Bone marrow aspirate smear.
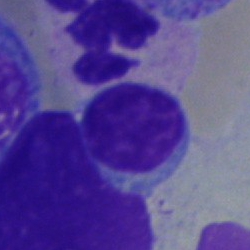

Q: What is the morphological classification of this cell?
A: This is a lymphocyte.